Peripheral blood film · Romanowsky-type stain: 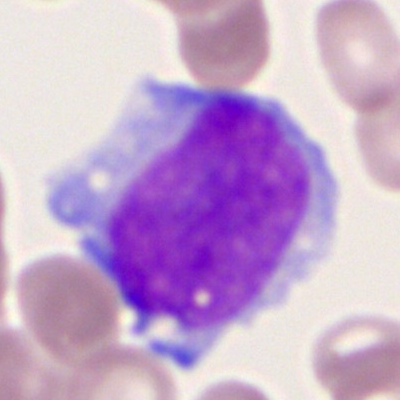
Impression → myeloid blast.